Bone marrow aspirate smear.
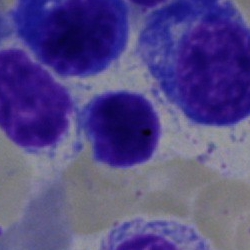

Specimen: bone marrow smear.
Cell: lymphocyte.
Lineage: lymphoid.